Bone marrow smear
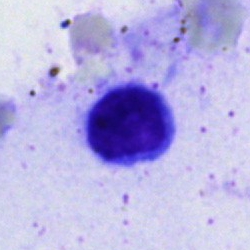
Specimen: bone marrow aspirate smear.
Morphological class: lymphocyte.